May-Grünwald-Giemsa stain. Bone marrow smear — 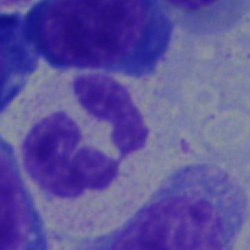
The classification is neutrophil (segmented).